Bone marrow aspirate smear
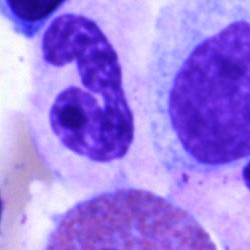

Specimen: bone marrow aspirate smear.
Cell: segmented neutrophil.